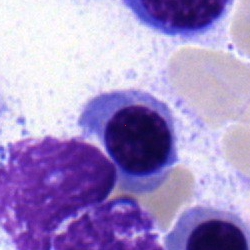The cell type is nucleated red cell.